Bone marrow aspirate smear — 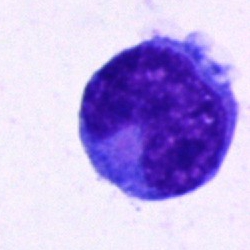{"cell_type": "blast cell"}